Bone marrow smear
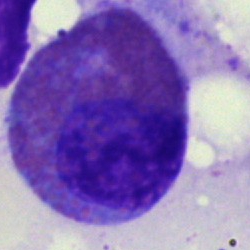

Showing an eosinophil.